Bone marrow smear; brightfield, 40× oil-immersion objective — 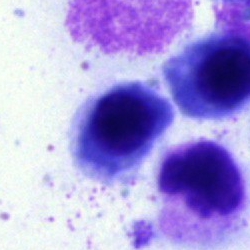

Nucleated red cell.